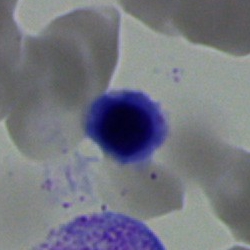
Showing a nucleated red blood cell.